Bone marrow aspirate smear.
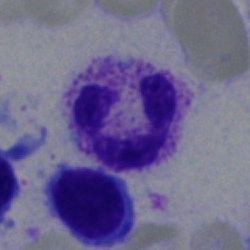
The cell shown is a neutrophil (segmented).